Cell of interest centered in the field. Bone marrow aspirate smear — 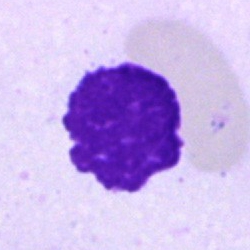Specimen: bone marrow smear.
Cell type: artefact.